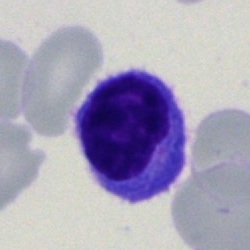 This is a lymphocyte.